Single-cell crop; bone marrow aspirate smear
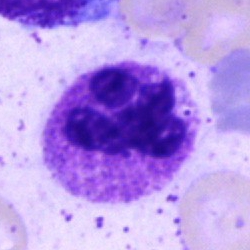
Neutrophil (segmented).